Peripheral blood film.
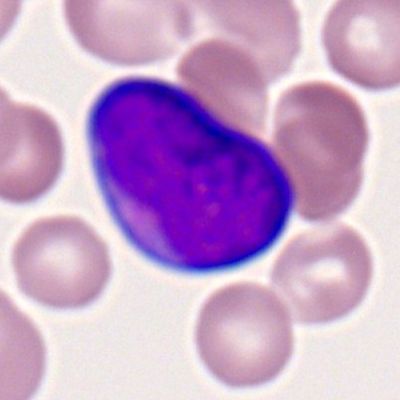 Morphology consistent with a myeloid blast.